400×400 px. Peripheral blood film — 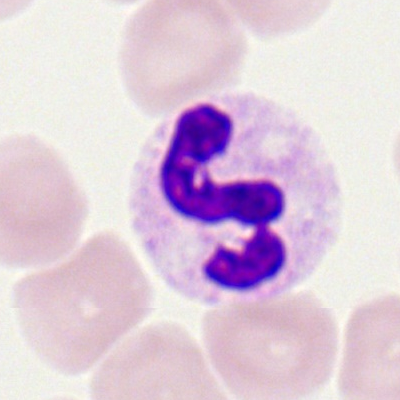 {"cell_type": "segmented neutrophil"}